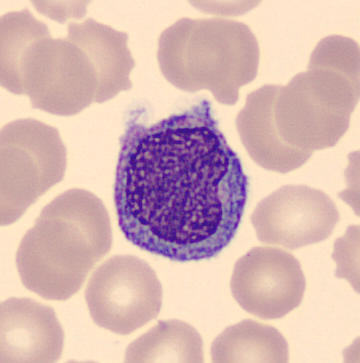 Monocyte. Preparation: Peripheral blood smear.